Bone marrow aspirate smear:
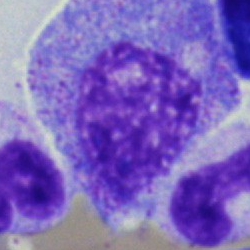The cell type is promyelocyte.